Bone marrow smear.
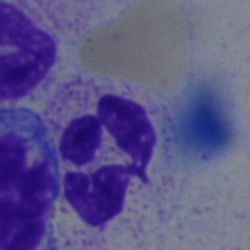
Morphology consistent with a neutrophil (segmented).